Bone marrow smear; 250×250.
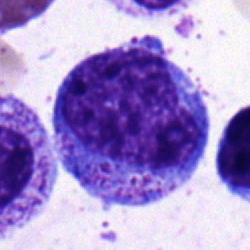

Classification = promyelocyte.